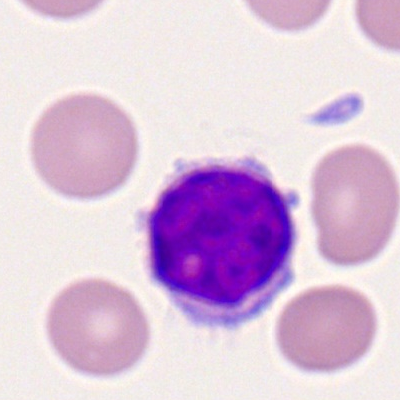
Cell — lymphocyte.